40× oil immersion. Bone marrow smear
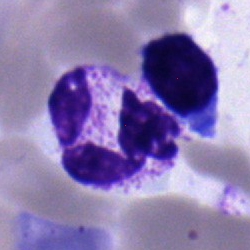 Q: What is shown here?
A: It is a neutrophil (segmented).